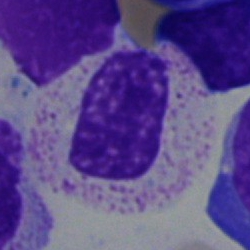

This is a myelocyte.